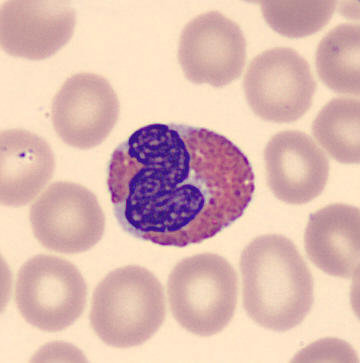

From a peripheral blood smear: an eosinophilic granulocyte.